400 by 400 pixels · peripheral blood smear: 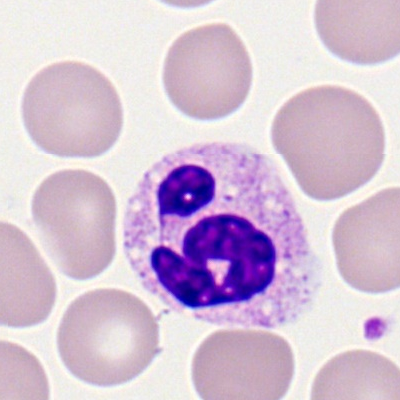 Q: What is the morphological classification of this cell?
A: This is a polymorphonuclear neutrophil.